Bone marrow aspirate smear. MGG-stained: 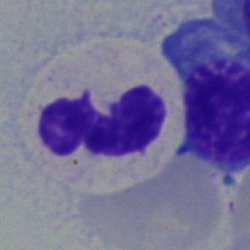

Morphology → stab cell.